Bone marrow aspirate smear.
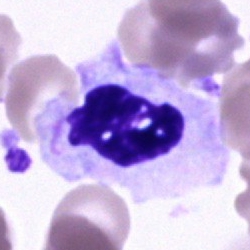

Morphology → neutrophil (segmented).